Brightfield microscopy, 40× oil immersion; May-Grünwald-Giemsa/Pappenheim stain; bone marrow smear
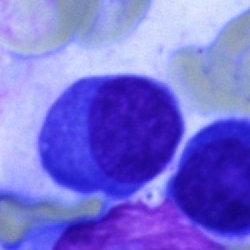Specimen: bone marrow aspirate smear.
Cell: plasmacyte.
Lineage: lymphoid.